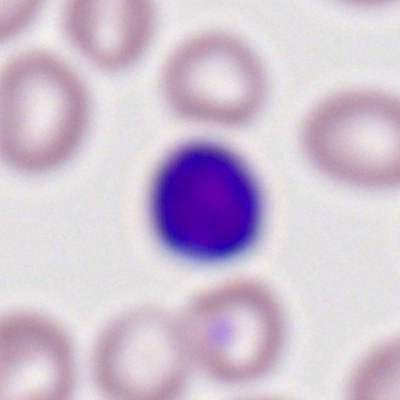

A lymphocyte on a peripheral blood smear.